Bone marrow smear — 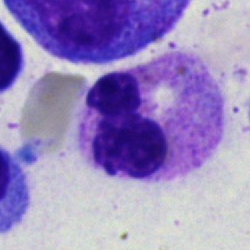Q: What is the morphological classification of this cell?
A: Neutrophil (segmented).